Image size 250×250 · bone marrow aspirate smear.
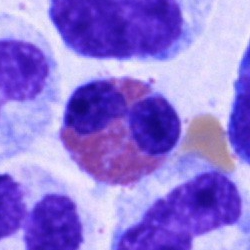Specimen: bone marrow aspirate smear.
Cell type: eosinophil.